Bone marrow aspirate smear.
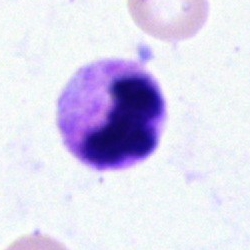
Cell = segmented neutrophil.